Peripheral blood smear; image size 400×400: 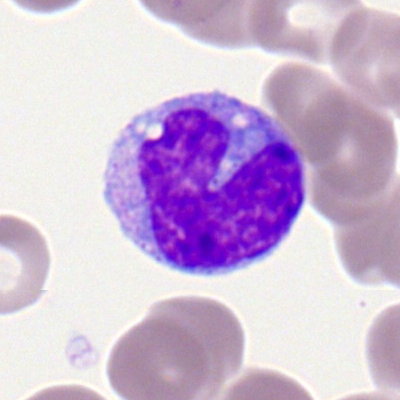 Showing a monocyte.